Bone marrow aspirate smear: 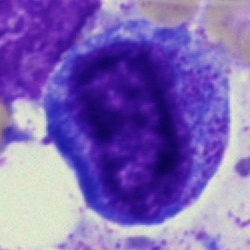

Morphological class: promyelocyte.